250×250 · bone marrow smear — 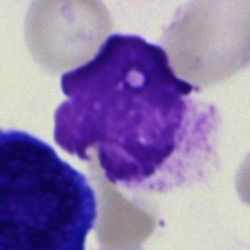
Artefact.